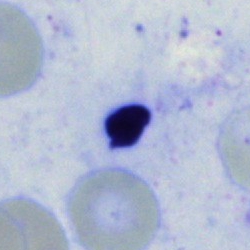 Q: What is shown here?
A: Artifact.